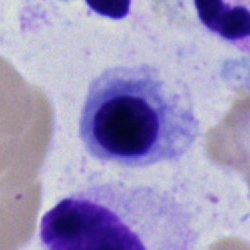

Normoblast.